Bone marrow aspirate smear.
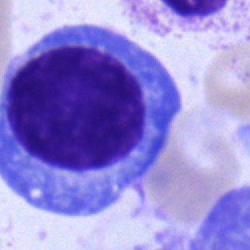 Specimen: bone marrow aspirate smear.
Morphological class: plasma cell.
Lineage: lymphoid.